Cell of interest centered in the field; 400×400 px; peripheral blood smear:
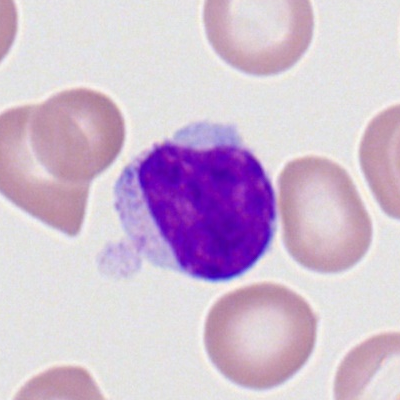
Q: What is the morphological classification of this cell?
A: This is a typical lymphocyte.